Bone marrow smear
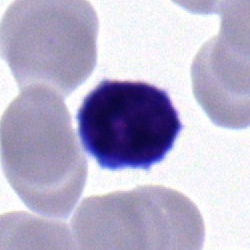
{"cell_type": "lymphocyte", "lineage": "lymphoid"}